May-Grünwald-Giemsa stain. Bone marrow aspirate smear — 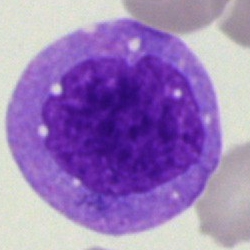 Morphology consistent with a monocyte.